Bone marrow aspirate smear: 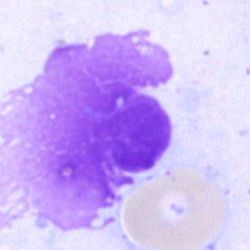 Q: What is shown here?
A: Artifact.